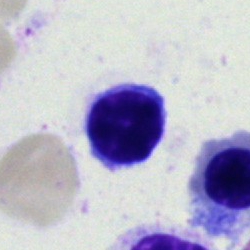 Cell type — lymphocyte.